Bone marrow aspirate smear
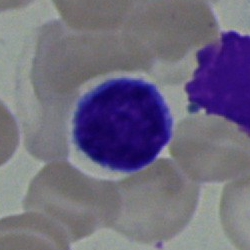 Classification: lymphocyte.